Bone marrow smear. MGG-stained. Single-cell crop:
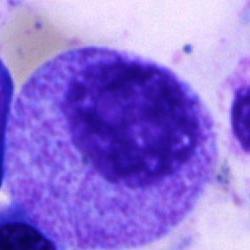The cell shown is a promyelocyte.